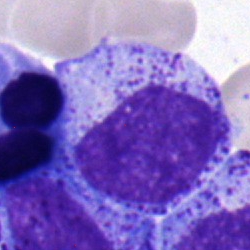
Myelocyte.